Bone marrow aspirate smear: 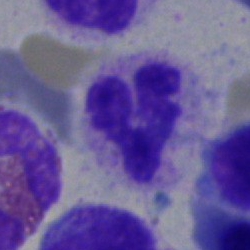

Cell at the center identified as a segmented neutrophil.